Bone marrow aspirate smear:
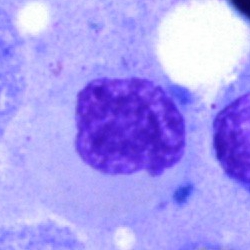Cell type: artefact.